Image size 250×250; bone marrow aspirate smear
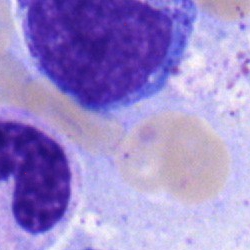
Impression → progranulocyte.